250×250. Bone marrow aspirate smear. Field centered on one cell — 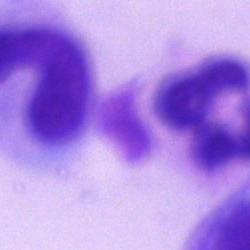

An artifact.